250 by 250 pixels. 40× oil immersion. Bone marrow aspirate smear:
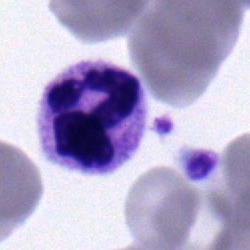

Morphology → segmented neutrophil.